Image size 250×250 · bone marrow aspirate smear.
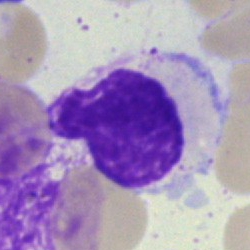

Showing an artifact.